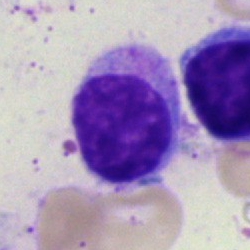Bone marrow smear showing a lymphocyte.